Bone marrow aspirate smear. 250 by 250 pixels. MGG-stained — 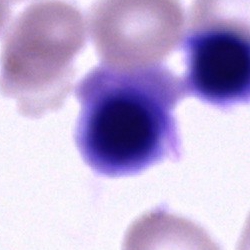The cell type is unidentifiable cell.